Bone marrow smear · 250 by 250 pixels · May-Grünwald-Giemsa stain:
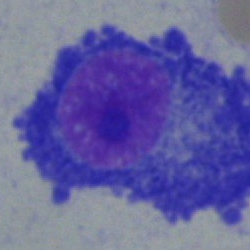
Q: What is shown here?
A: Plasmacyte.